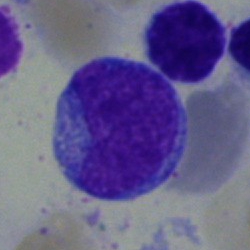Q: What cell is this?
A: A blast.